Bone marrow smear — 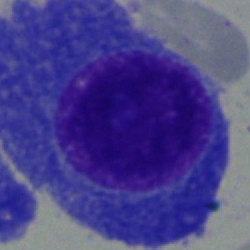Cell type — plasmacyte.